Bone marrow smear. Brightfield, 40× oil-immersion objective. Field centered on one cell: 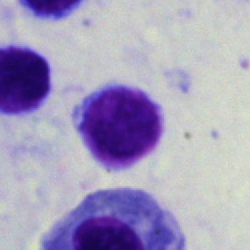 Specimen: bone marrow smear.
Classification: lymphocyte.
Lineage: lymphoid.